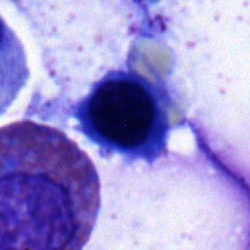
Specimen: bone marrow aspirate smear.
Cell type: erythroblast.
Lineage: erythroid.